40× oil immersion · bone marrow smear
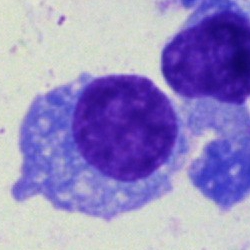
Q: What is the morphological classification of this cell?
A: Plasmacyte.